Pappenheim-stained; bone marrow smear:
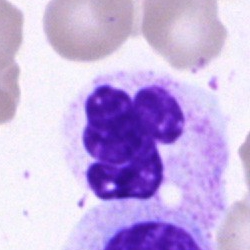 Q: What type of cell is this?
A: A segmented neutrophil.